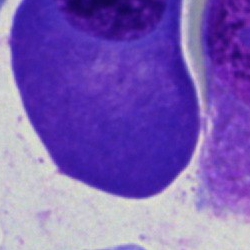
Cell = plasma cell.